Brightfield microscopy, 40× oil immersion. Bone marrow aspirate smear
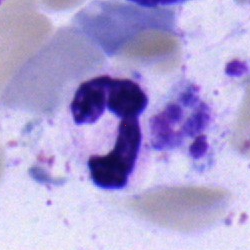Polymorphonuclear neutrophil.